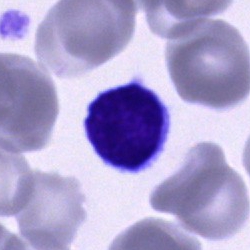

{"cell_type": "lymphocyte"}